Field centered on one cell · bone marrow smear.
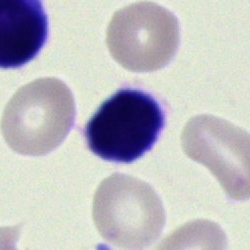
{"cell_type": "lymphocyte"}